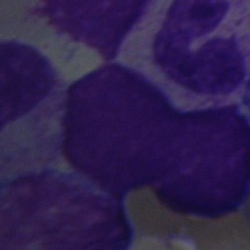

The classification is artefact.